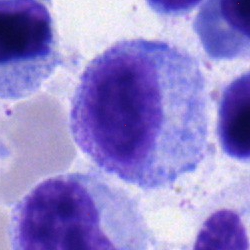Cell at the center identified as a myelocyte.